250 by 250 pixels; bone marrow smear.
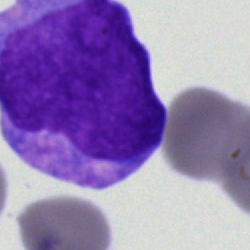

Morphology consistent with a blast.